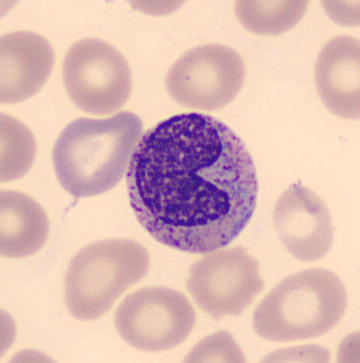

Showing a metamyelocyte.
Peripheral blood film.